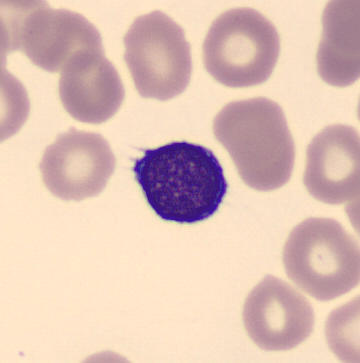Specimen: peripheral blood film.
Cell type: lymphocyte.